Bone marrow smear
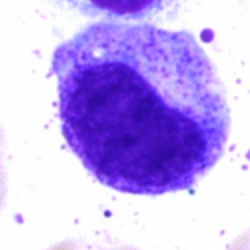

Showing a promyelocyte.